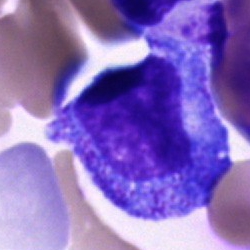
Classification — progranulocyte.